Bone marrow aspirate smear; brightfield, 40× oil-immersion objective
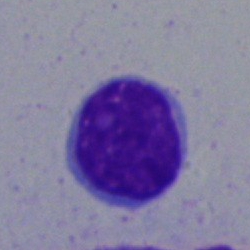
Cell at the center identified as a lymphocyte.